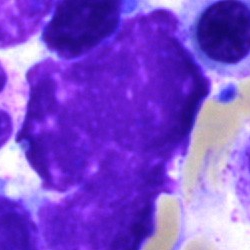

Classification: artefact.